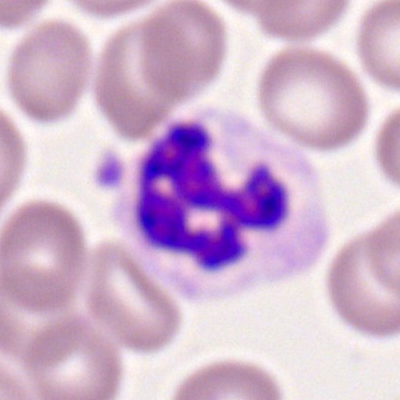

A segmented neutrophil.